Bone marrow aspirate smear
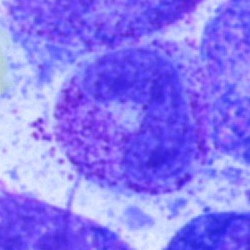Impression → band neutrophil.